Bone marrow smear.
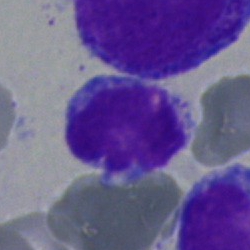
Cell type — lymphocyte.